250×250 px · bone marrow smear: 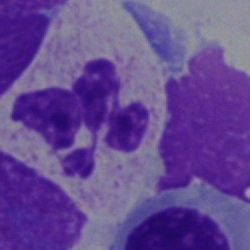 Cell type = segmented neutrophil.